40× oil immersion; image size 250×250; bone marrow smear: 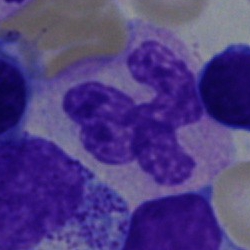Polymorphonuclear neutrophil.